Cropped around one cell; bone marrow aspirate smear:
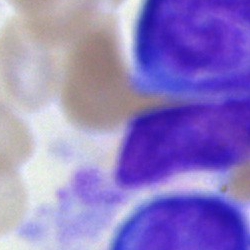

Classification: unidentifiable cell.